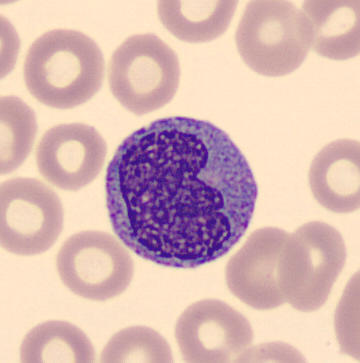

This is a monocyte. Peripheral blood film · cell of interest centered in the field.